Bone marrow aspirate smear; 250 by 250 pixels: 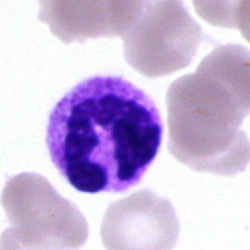 Specimen: bone marrow aspirate smear.
Cell: polymorphonuclear neutrophil.
Lineage: myeloid.